May-Grünwald-Giemsa/Pappenheim stain; bone marrow aspirate smear
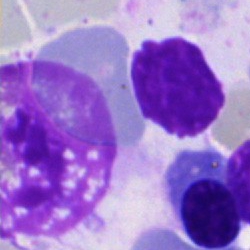Cell at the center identified as an artifact.